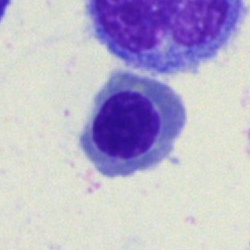

Classification — normoblast.